250×250 px; bone marrow smear; cropped around one cell: 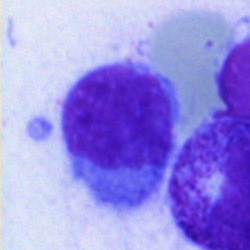

Specimen: bone marrow smear.
Classification: hairy cell.
Lineage: lymphoid.